40× objective, oil immersion · bone marrow aspirate smear — 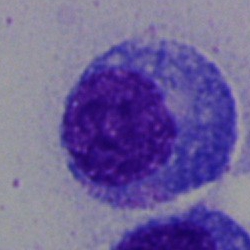The classification is progranulocyte.